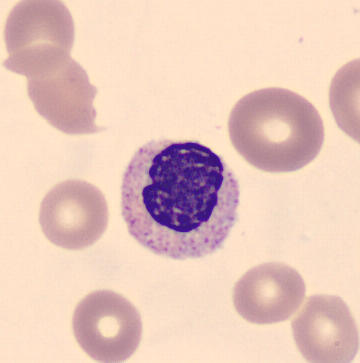{"cell_type": "metamyelocyte"} Acquisition: Peripheral blood smear. May-Grünwald-Giemsa-stained.